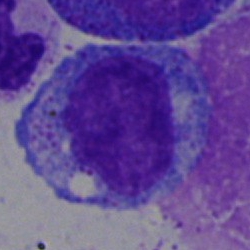 A progranulocyte.